Bone marrow smear
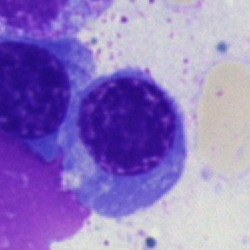Q: What is the morphological classification of this cell?
A: This is a nucleated red blood cell.